Bone marrow smear:
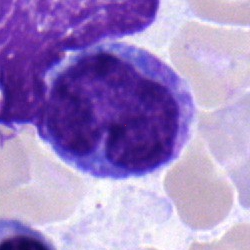 {"cell_type": "monocyte"}